Bone marrow aspirate smear — 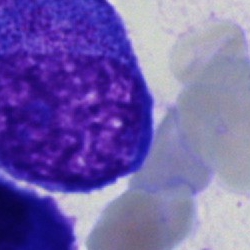 Morphology → progranulocyte.